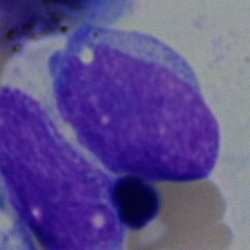
Showing a blast.